Bone marrow smear. Brightfield, 40× oil-immersion objective — 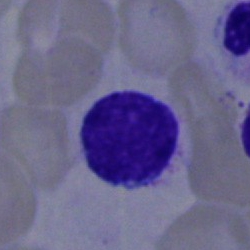

Cell at the center identified as a lymphocyte.